Bone marrow smear.
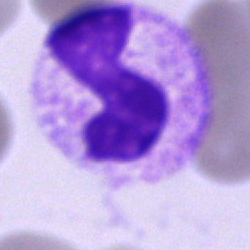Q: Which cell type is shown here?
A: A band neutrophil.